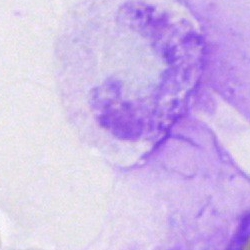 Specimen: bone marrow smear.
Cell: artefact.